May-Grünwald-Giemsa stain; bone marrow smear:
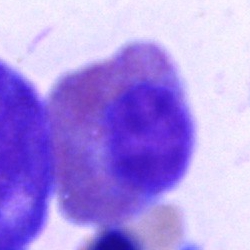

Classification — eosinophilic granulocyte.